Peripheral blood smear. Cell of interest centered in the field
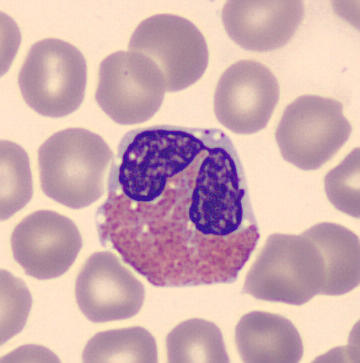Cell — eosinophil.